Peripheral blood smear:
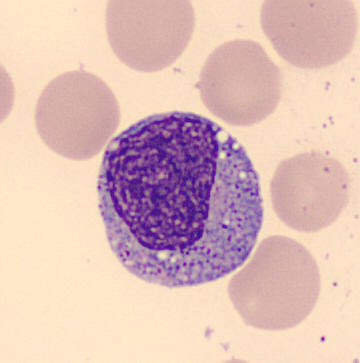Cell at the center identified as a myelocyte.